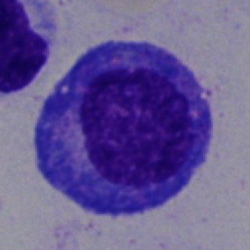 Classification: promyelocyte.